Peripheral blood film: 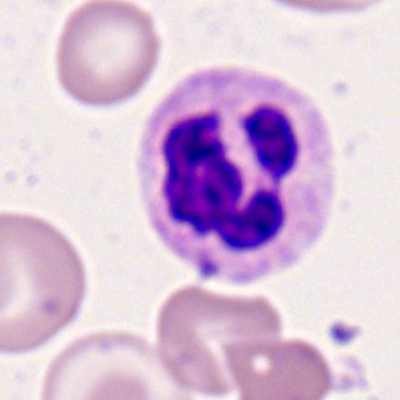
Showing a segmented neutrophil.